Bone marrow aspirate smear.
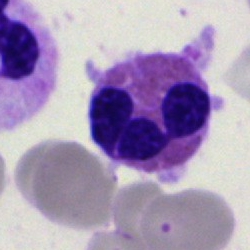

Showing an eosinophil.